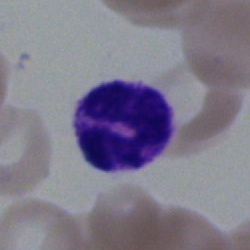
Q: What type of cell is this?
A: Polymorphonuclear neutrophil.